Bone marrow smear · 250×250
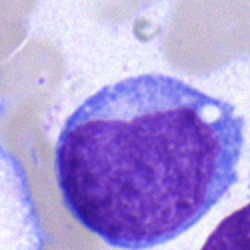

Morphology — blast.